Bone marrow aspirate smear
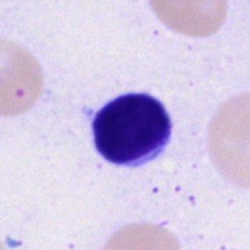 Cell = lymphocyte.